Bone marrow aspirate smear; cropped around one cell — 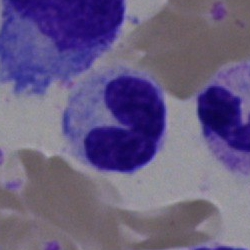

This is a neutrophil (band).